May-Grünwald-Giemsa/Pappenheim stain · 40× objective, oil immersion · bone marrow aspirate smear
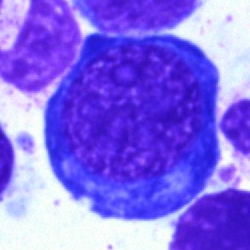Cell: nucleated red blood cell.